Pappenheim-stained · bone marrow smear · brightfield, 40× oil-immersion objective.
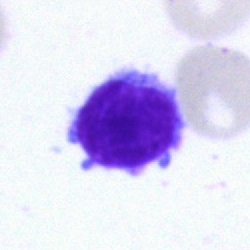Specimen: bone marrow smear.
Classification: lymphocyte.
Lineage: lymphoid.